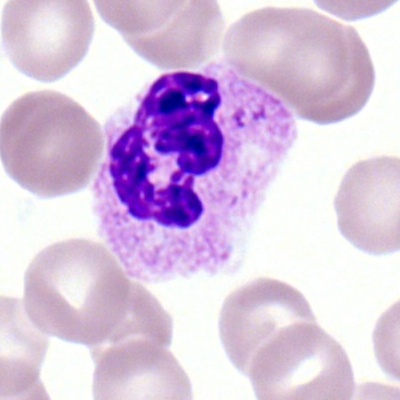
Morphology consistent with a neutrophil (segmented).